Romanowsky-type stain; peripheral blood smear
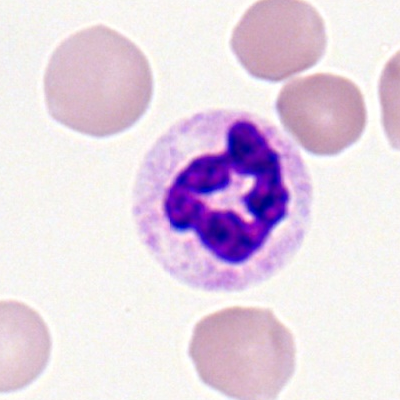This is a segmented neutrophil.